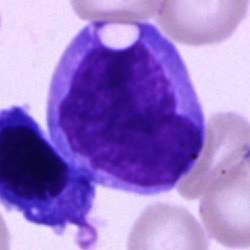

Q: What cell is this?
A: It is a blast.